Field centered on one cell; bone marrow aspirate smear; brightfield microscopy, 40× oil immersion.
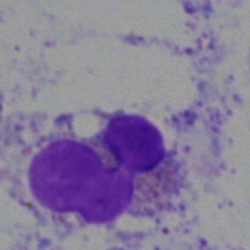Morphology consistent with an artifact.